Bone marrow smear: 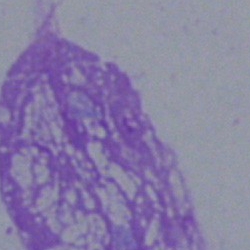

Morphology → artifact.